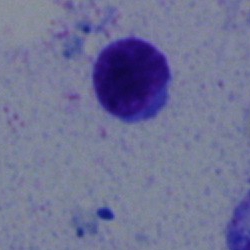

Specimen: bone marrow aspirate smear.
Classification: lymphocyte.
Lineage: lymphoid.